Bone marrow aspirate smear — 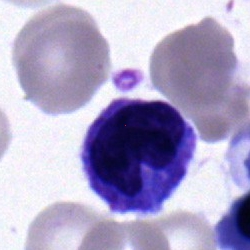
The morphological class is monocyte.